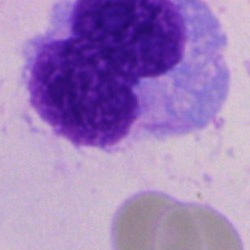The cell is artifact.